40× objective, oil immersion; 250×250 px; bone marrow smear: 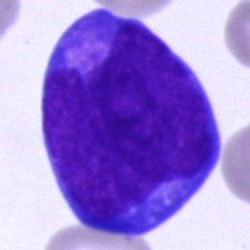 Morphological class — blast.